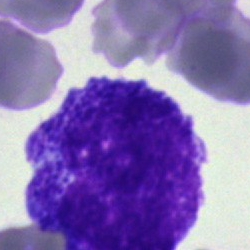 Promyelocyte.